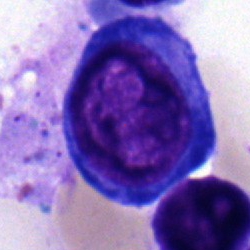 Morphology consistent with a pronormoblast.